Bone marrow smear. 250×250 px.
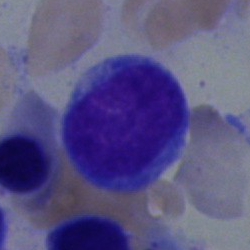 Q: What type of cell is this?
A: Lymphocyte.